Bone marrow aspirate smear: 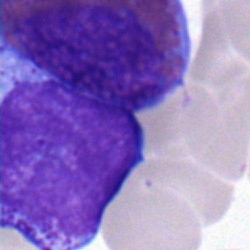

Morphology consistent with an eosinophilic granulocyte.